Bone marrow aspirate smear:
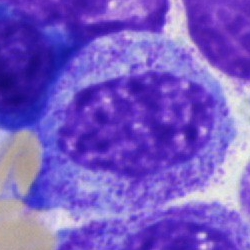

Specimen: bone marrow aspirate smear.
Morphological class: progranulocyte.
Lineage: myeloid.